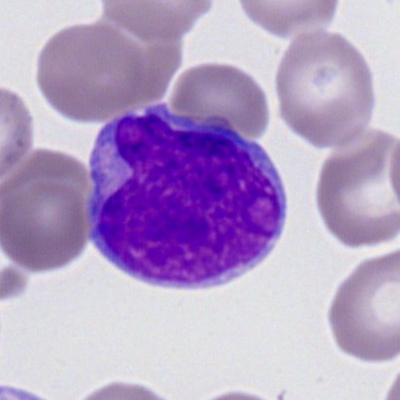 A myeloid blast on a peripheral blood smear.